Bone marrow smear:
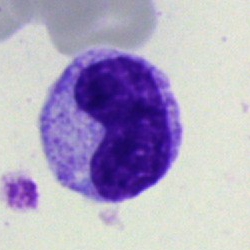

Impression — metamyelocyte.